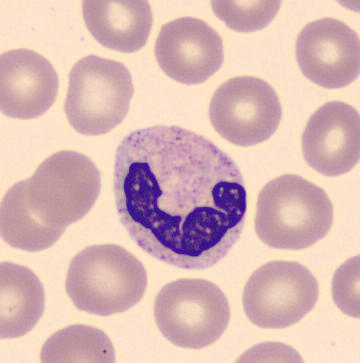 Preparation: Peripheral blood film.
Morphology consistent with a segmented neutrophil.